Bone marrow smear; brightfield microscopy, 40× oil immersion
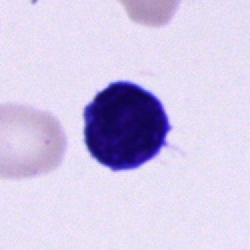

Specimen: bone marrow aspirate smear.
Morphological class: lymphocyte.